Bone marrow aspirate smear: 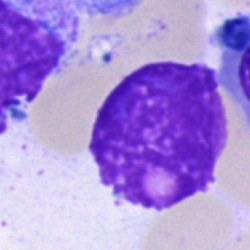 Cell type = artifact.